Peripheral blood film. Field centered on one cell — 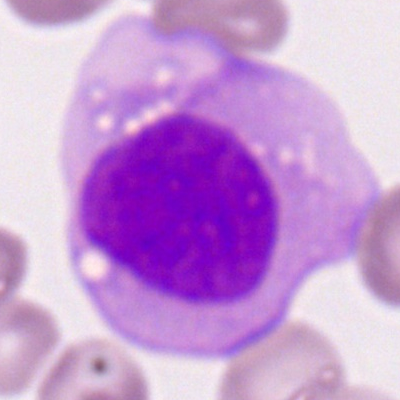

Q: What cell is this?
A: Monocyte.